MGG-stained. Bone marrow smear: 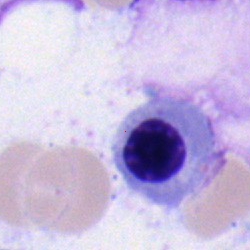 Showing an erythroblast.